Bone marrow aspirate smear: 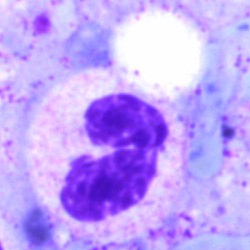
Q: Identify the cell.
A: A segmented neutrophil.